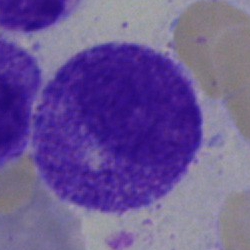

Q: What cell is this?
A: Myelocyte.